Bone marrow aspirate smear:
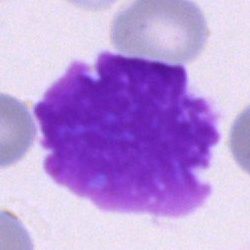 Artefact.